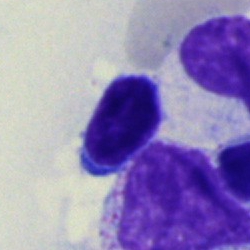 Impression — lymphocyte.